Cell of interest centered in the field; bone marrow aspirate smear — 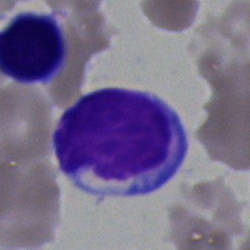Morphological class = lymphocyte.